Bone marrow smear: 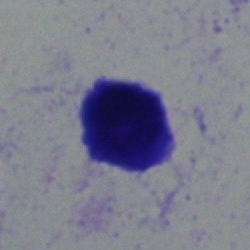 Showing a lymphocyte.